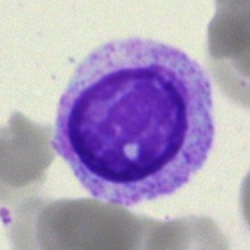
Myelocyte.